Bone marrow aspirate smear · 250×250 px · field centered on one cell.
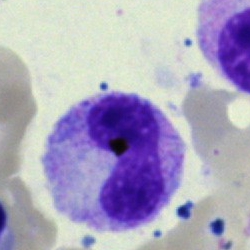
This is a band-form neutrophil.